May-Grünwald-Giemsa stain; bone marrow aspirate smear; brightfield microscopy, 40× oil immersion.
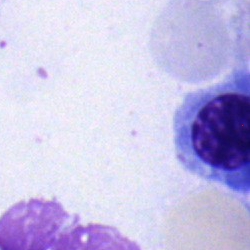Q: Which cell type is shown here?
A: Nucleated red blood cell.